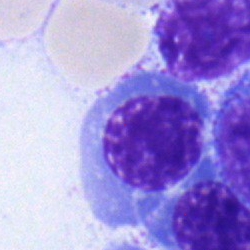Q: What is the morphological classification of this cell?
A: Nucleated red cell.